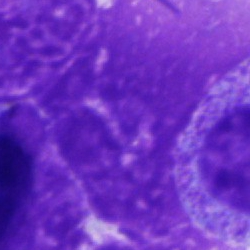
An artefact.